May-Grünwald-Giemsa/Pappenheim stain. Single-cell crop. Bone marrow aspirate smear
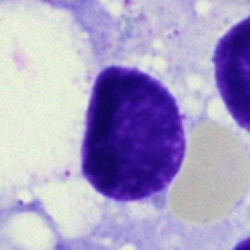

Specimen: bone marrow smear.
Classification: artefact.